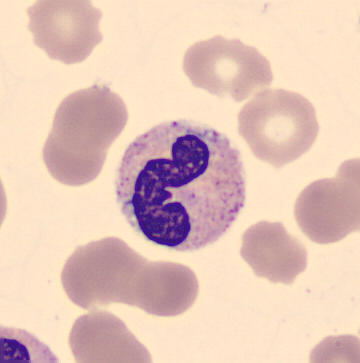

Q: What is this?
A: A band neutrophil.

Image: Field centered on one cell · peripheral blood film.